Cell of interest centered in the field · bone marrow aspirate smear:
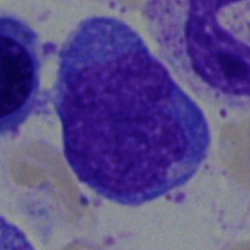 Classification = blast cell.